Peripheral blood film:
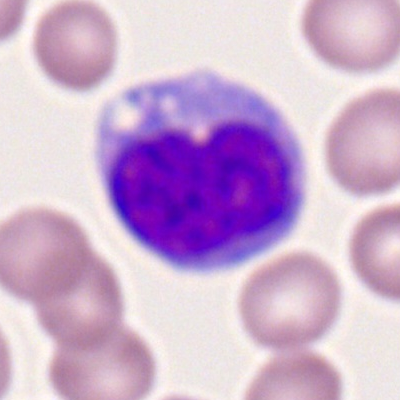
Specimen: peripheral blood film.
Classification: monocyte.
Lineage: myeloid.